Peripheral blood film.
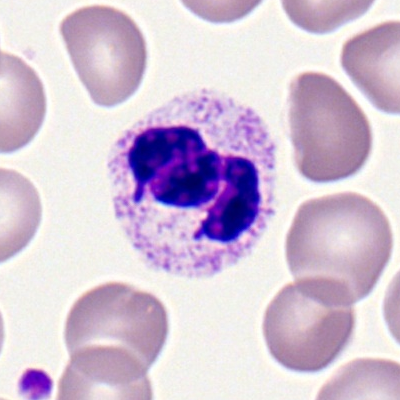
Specimen: peripheral blood smear.
Morphological class: neutrophil (segmented).